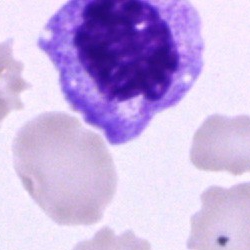Morphological class = unidentifiable cell.